Bone marrow smear. Field centered on one cell. May-Grünwald-Giemsa stain
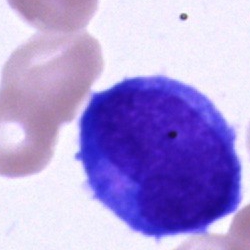

The classification is blast.